Bone marrow aspirate smear — 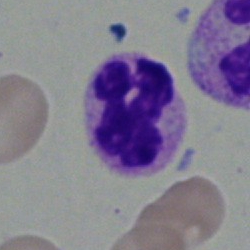
{"cell_type": "neutrophil (segmented)"}